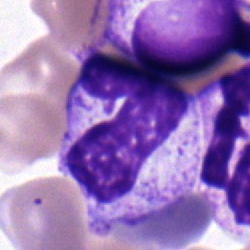Specimen: bone marrow aspirate smear.
Cell type: stab cell.